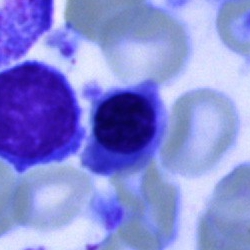Cell: normoblast.